Brightfield, 40× oil-immersion objective; bone marrow smear — 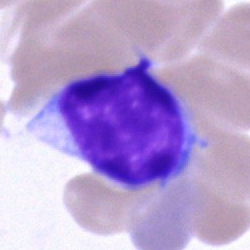

Classification: lymphocyte.